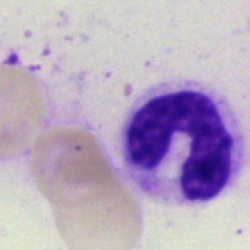 Q: What is the morphological classification of this cell?
A: Band-form neutrophil.